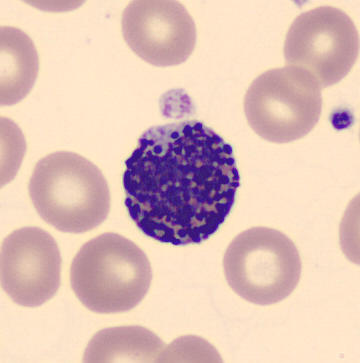

Basophil.
Acquisition: Peripheral blood film.